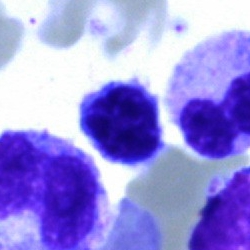 Showing an artefact.